Bone marrow aspirate smear.
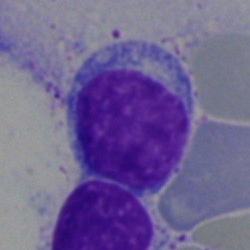Morphology — lymphocyte.